Bone marrow smear:
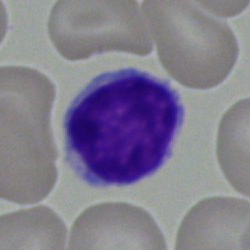{"cell_type": "lymphocyte", "lineage": "lymphoid"}